Peripheral blood film:
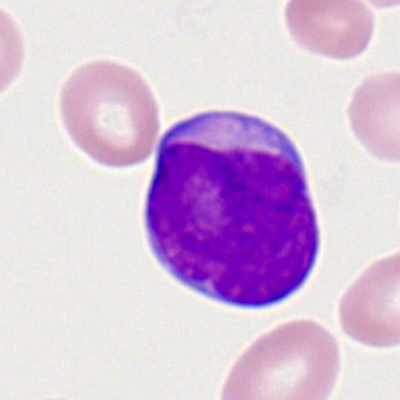Myeloblast.